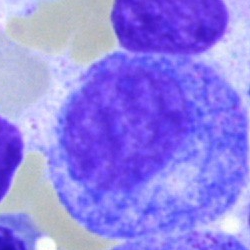 The cell shown is a progranulocyte.